Bone marrow aspirate smear: 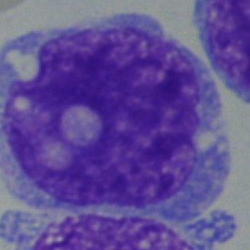Q: What cell is this?
A: It is a blast.